May-Grünwald-Giemsa/Pappenheim stain. Bone marrow aspirate smear:
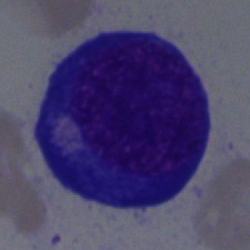
Impression — nucleated red cell.